Bone marrow aspirate smear. 40× objective, oil immersion.
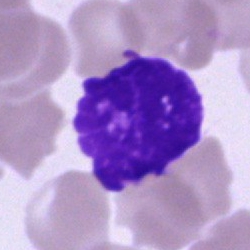 Showing an artefact.